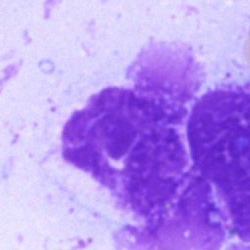Specimen: bone marrow aspirate smear.
Cell: artifact.